May-Grünwald-Giemsa/Pappenheim stain; bone marrow smear — 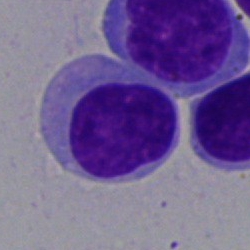A lymphocyte.